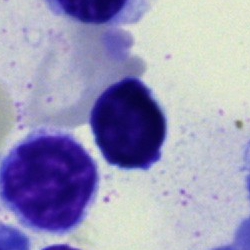 Morphology → lymphocyte.